Peripheral blood film: 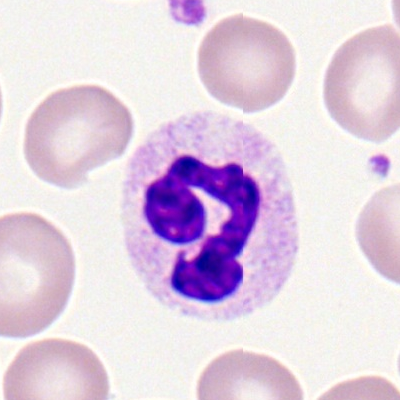 Showing a neutrophil (segmented).